Bone marrow aspirate smear · Pappenheim-stained:
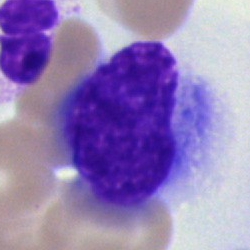

Q: What is shown here?
A: This is an artefact.